Bone marrow aspirate smear: 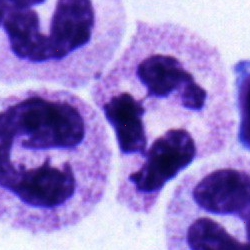 Cell at the center identified as a neutrophil (segmented).